Bone marrow smear — 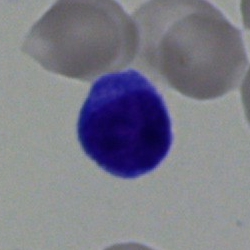This is a lymphocyte.